Bone marrow smear:
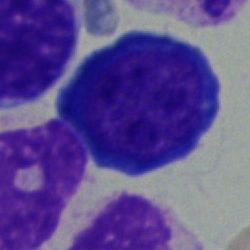
Specimen: bone marrow smear.
Morphological class: proerythroblast.